Bone marrow smear:
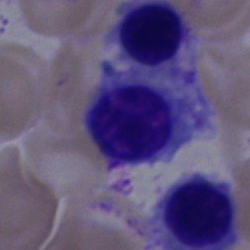Cell type: nucleated red blood cell.